Bone marrow smear: 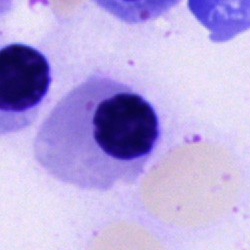 This is a nucleated red blood cell.